Bone marrow smear.
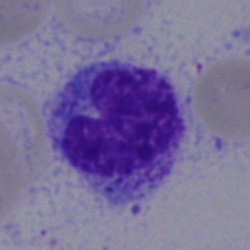

Showing a band-form neutrophil.